Romanowsky-stained; peripheral blood smear; 400×400 px:
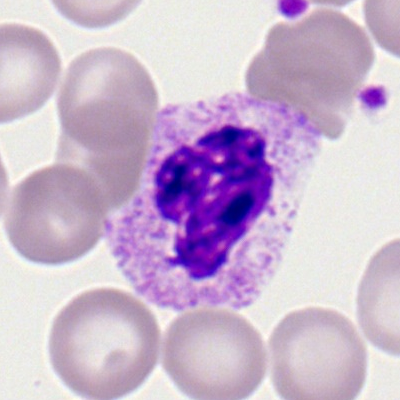 Q: What is shown here?
A: Polymorphonuclear neutrophil.